Brightfield, 40× oil-immersion objective · bone marrow smear · 250×250 px.
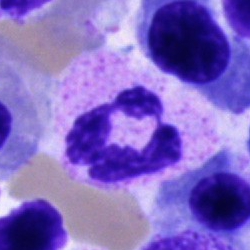The cell is polymorphonuclear neutrophil.